Bone marrow aspirate smear.
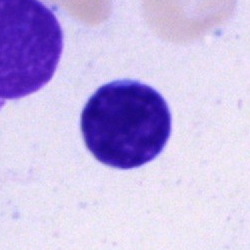

A lymphocyte.